Bone marrow smear. 250 by 250 pixels. Cell of interest centered in the field
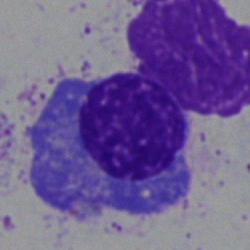Q: Identify the cell.
A: Plasma cell.